Bone marrow smear: 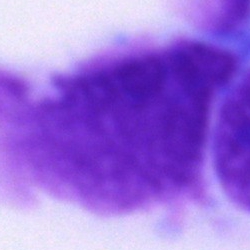

Morphology consistent with an artefact.